Bone marrow smear
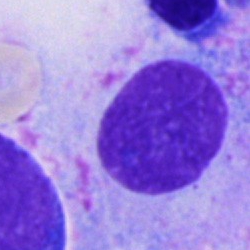 Specimen: bone marrow smear.
Cell type: artefact.